Bone marrow aspirate smear · 250 by 250 pixels · cropped around one cell:
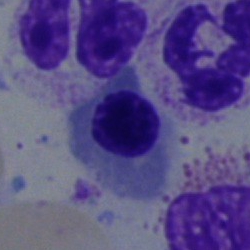

This is a nucleated red cell.